Bone marrow aspirate smear:
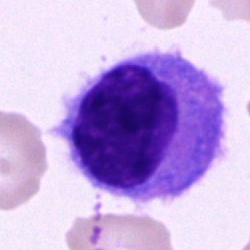Morphology — hairy cell.